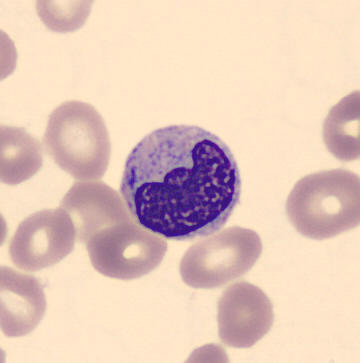
Cell at the center identified as a metamyelocyte.